40× oil immersion; bone marrow smear:
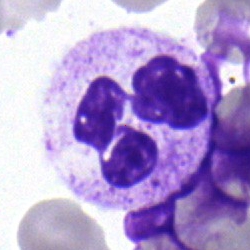Q: What type of cell is this?
A: Segmented neutrophil.